Bone marrow aspirate smear:
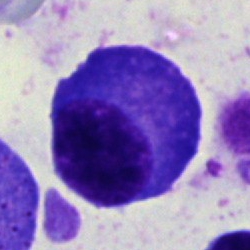

A plasma cell.